MGG-stained · bone marrow smear · 40× oil immersion.
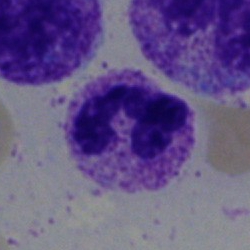Cell at the center identified as a segmented neutrophil.